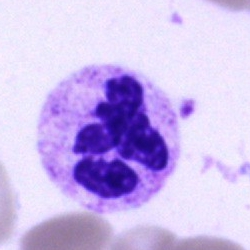
Impression → neutrophil (segmented).